Bone marrow aspirate smear:
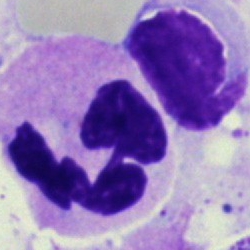
This is a neutrophil (segmented).